May-Grünwald-Giemsa/Pappenheim stain · bone marrow smear: 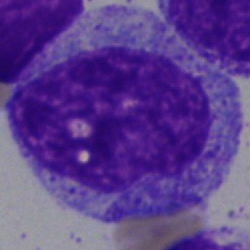Cell at the center identified as a promyelocyte.